Bone marrow aspirate smear.
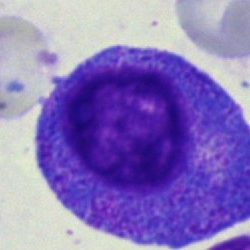Classification: progranulocyte.